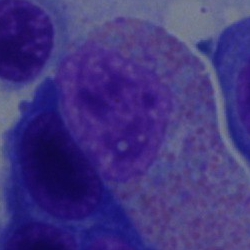 Specimen: bone marrow smear.
Cell type: eosinophilic granulocyte.
Lineage: myeloid.